Bone marrow smear.
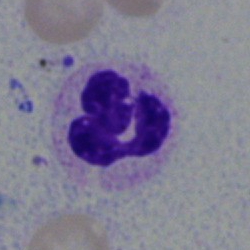 Impression — polymorphonuclear neutrophil.